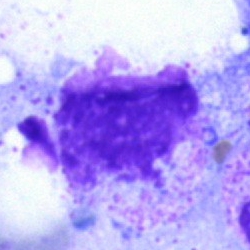
Bone marrow aspirate smear, cell at the center — artifact.